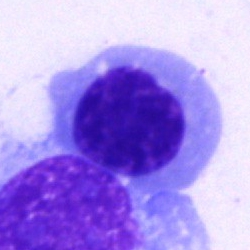Q: What is shown here?
A: This is a normoblast.